Bone marrow smear:
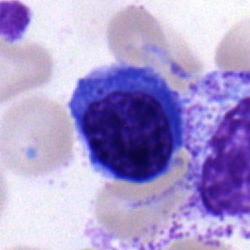 This is a nucleated red blood cell.